Bone marrow smear — 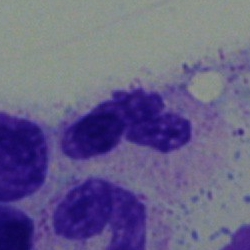

Morphological class: segmented neutrophil.